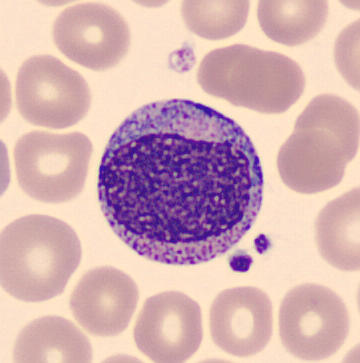

Image: Image size 360×363 · peripheral blood smear · imaged on a CellaVision DM96 analyser. Cell type = promyelocyte.